40× oil immersion. Cell of interest centered in the field. Bone marrow smear.
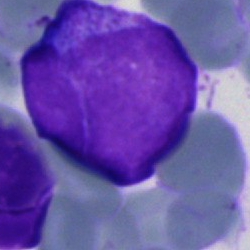Cell at the center identified as a blast.